250 by 250 pixels. Bone marrow aspirate smear
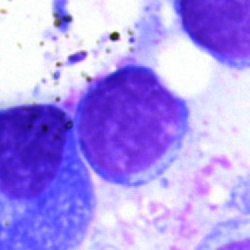
A lymphocyte.